Peripheral blood smear; CellaVision DM96:
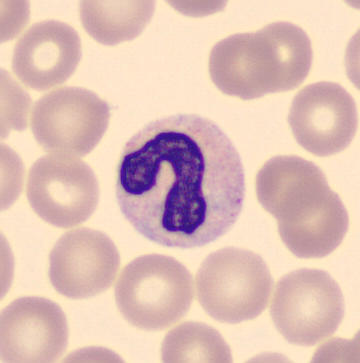 Q: What type of cell is this?
A: A band neutrophil.